Single-cell crop · peripheral blood film:
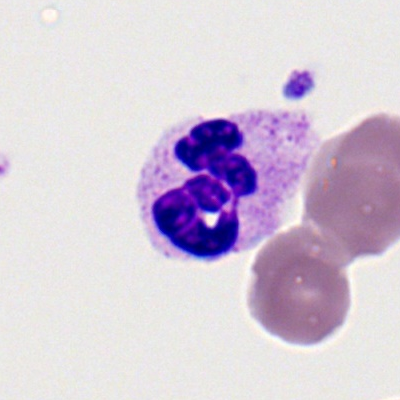

Cell type — polymorphonuclear neutrophil.